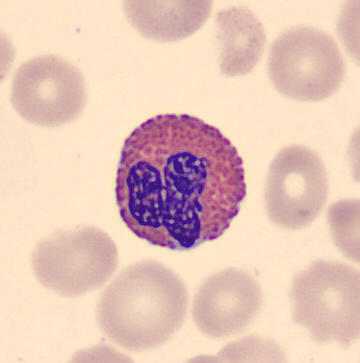
Impression → eosinophilic granulocyte.
Peripheral blood smear.